May-Grünwald-Giemsa/Pappenheim stain. Bone marrow aspirate smear:
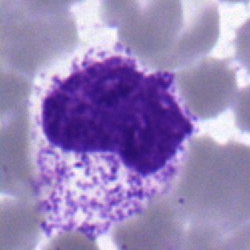

The classification is metamyelocyte.